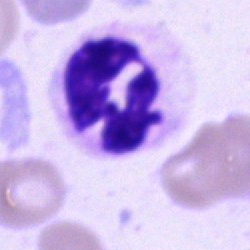

Specimen: bone marrow smear.
Morphological class: segmented neutrophil.
Lineage: myeloid.